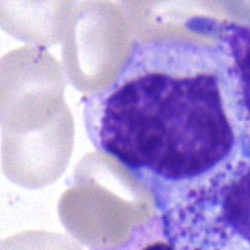

Bone marrow smear showing a myelocyte.